Bone marrow aspirate smear — 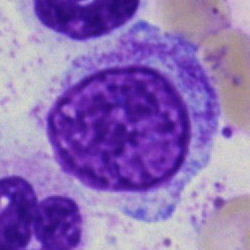Q: Which cell type is shown here?
A: It is a myelocyte.